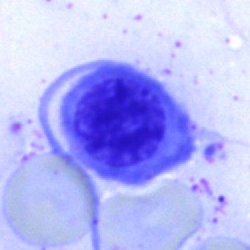
Q: Identify the cell.
A: It is a nucleated red blood cell.